Bone marrow aspirate smear. May-Grünwald-Giemsa/Pappenheim stain.
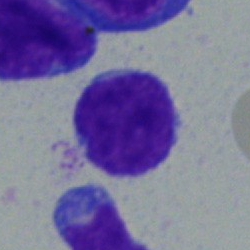

Q: What is the morphological classification of this cell?
A: It is a blast.